Bone marrow smear: 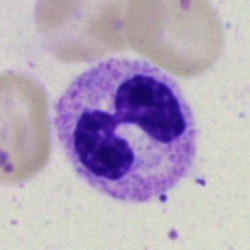 Morphology consistent with a polymorphonuclear neutrophil.